Field centered on one cell; bone marrow smear; 250×250:
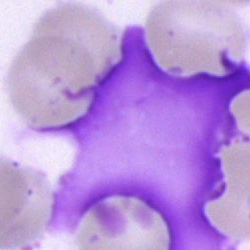 Impression — artifact.